Bone marrow smear: 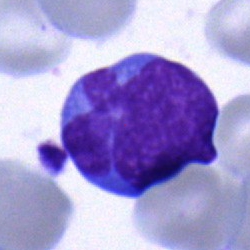Q: Which cell type is shown here?
A: A lymphocyte.